Bone marrow aspirate smear; image size 250×250; field centered on one cell — 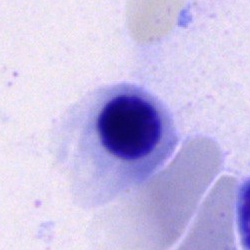
The classification is normoblast.